Bone marrow aspirate smear · brightfield microscopy, 40× oil immersion — 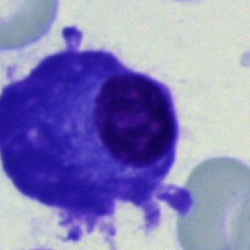 Morphological class = plasma cell.